Bone marrow aspirate smear: 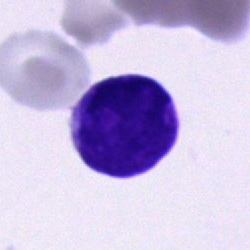Morphology — unidentifiable cell.